250×250; bone marrow smear — 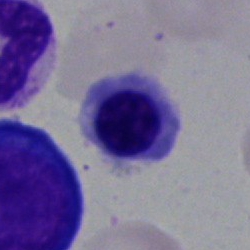
Q: What type of cell is this?
A: It is a nucleated red blood cell.